Bone marrow aspirate smear:
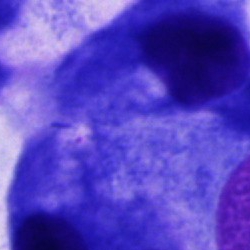

Specimen: bone marrow smear.
Cell: other cell type.